Bone marrow aspirate smear.
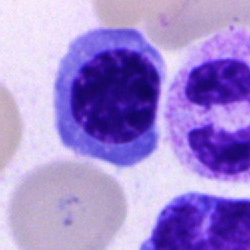 Cell = erythroblast.